Cropped around one cell. Bone marrow smear:
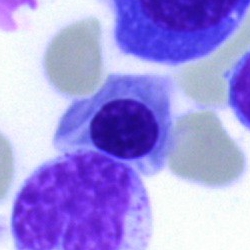
Impression — erythroblast.